Bone marrow smear; brightfield, 40× oil-immersion objective
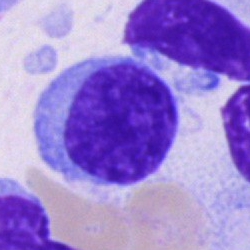
Q: What is shown here?
A: A plasmacyte.